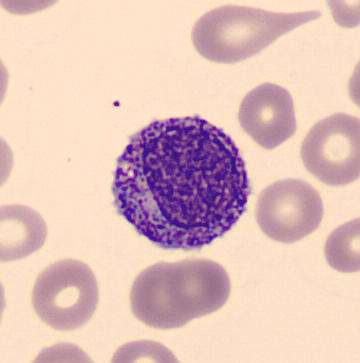 {"cell_type": "promyelocyte", "lineage": "myeloid"}